Peripheral blood film · Romanowsky-type stain.
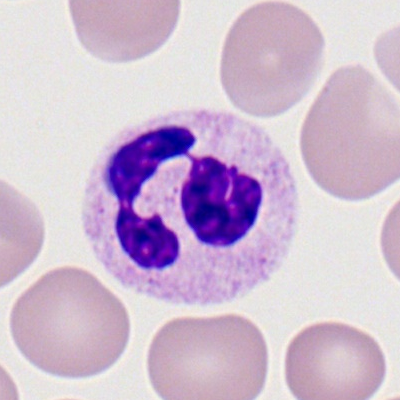

Impression → segmented neutrophil.